Image size 250×250. 40× objective, oil immersion. Bone marrow smear
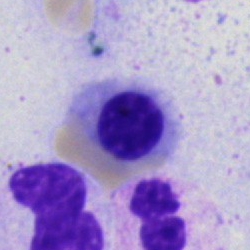 Specimen: bone marrow smear.
Cell type: nucleated red blood cell.
Lineage: erythroid.